Bone marrow aspirate smear: 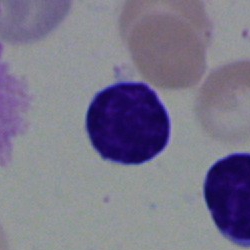 Q: Which cell type is shown here?
A: This is a lymphocyte.